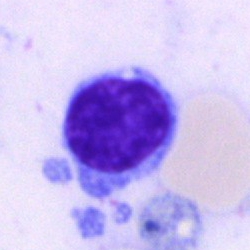
The classification is lymphocyte.